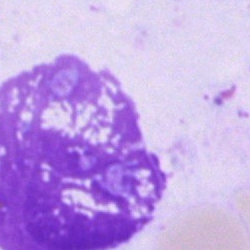Single-cell crop from a bone marrow smear: artefact.